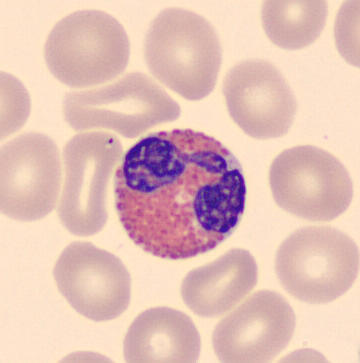
CellaVision DM96; peripheral blood smear. Identified as an eosinophilic granulocyte.